Brightfield microscopy, 40× oil immersion · bone marrow smear: 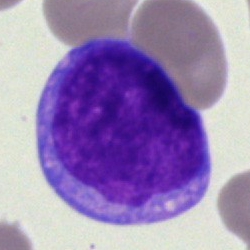
Morphology — blast cell.